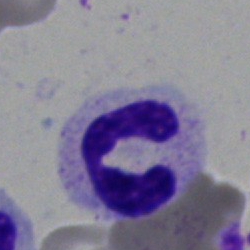Cell: neutrophil (segmented).